Bone marrow aspirate smear: 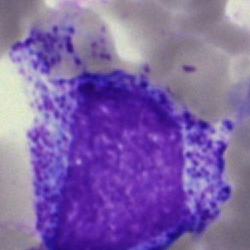
Cell at the center identified as a progranulocyte.